MGG-stained. 250×250. Bone marrow smear.
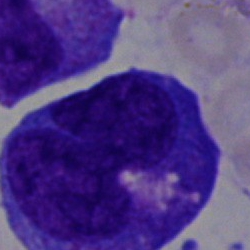
The morphological class is blast cell.